Bone marrow smear — 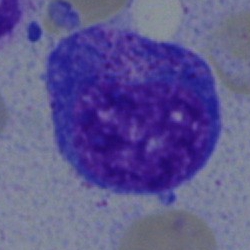

Cell: promyelocyte.